Bone marrow smear; Pappenheim-stained.
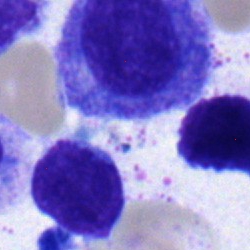

Impression → myelocyte.